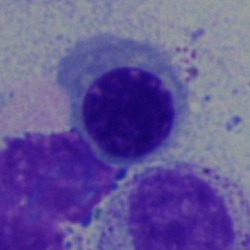Bone marrow smear showing a nucleated red blood cell.